Bone marrow smear:
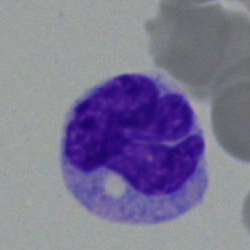Cell: monocyte.